40× objective, oil immersion; bone marrow smear
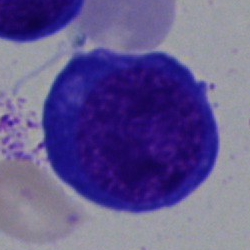 Morphology consistent with a normoblast.